Peripheral blood smear.
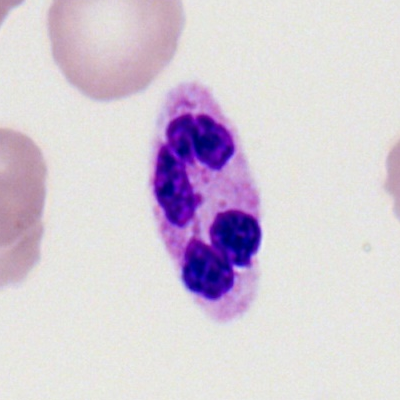
Morphology — polymorphonuclear neutrophil.